Bone marrow smear — 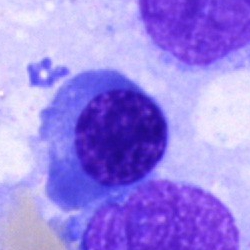
Cell at the center identified as an erythroblast.